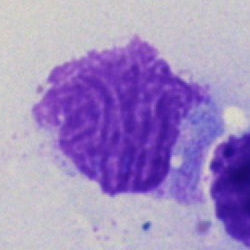 Classification — artefact.